Bone marrow aspirate smear: 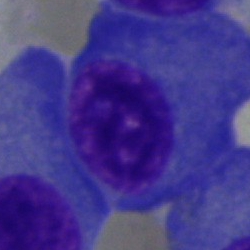Morphology consistent with a plasma cell.